Cropped around one cell; bone marrow aspirate smear; 40× oil immersion: 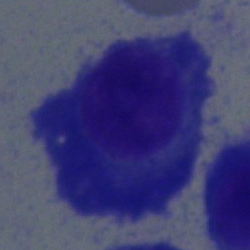This is a plasma cell.